Bone marrow aspirate smear.
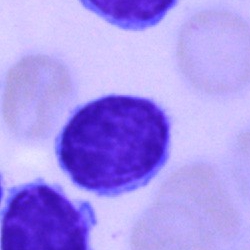

Q: What is shown here?
A: This is a lymphocyte.